Bone marrow smear
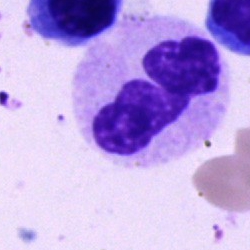
Segmented neutrophil.